100× objective, oil immersion · Romanowsky-stained · peripheral blood film — 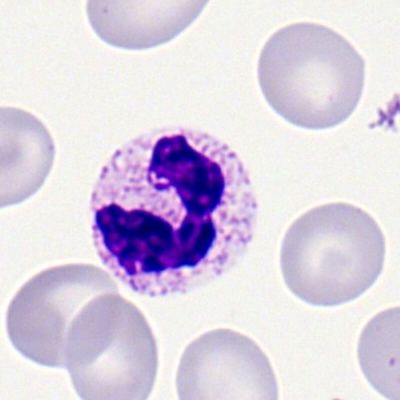
Morphology — segmented neutrophil.